Bone marrow smear. May-Grünwald-Giemsa/Pappenheim stain. 250 by 250 pixels:
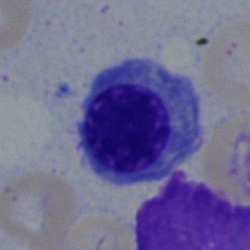
This is an erythroblast.